Brightfield, 40× oil-immersion objective. Bone marrow aspirate smear.
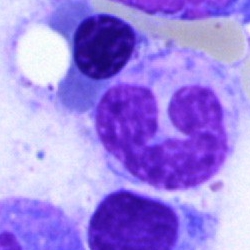The cell shown is a neutrophil (segmented).